Bone marrow smear; brightfield microscopy, 40× oil immersion.
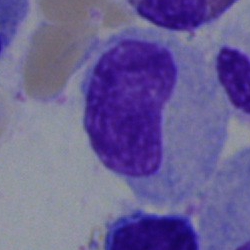 Impression → metamyelocyte.